Single-cell crop · bone marrow smear
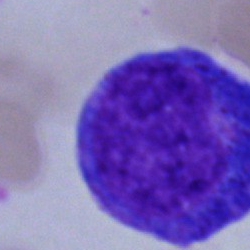

Showing a pronormoblast.